Bone marrow smear.
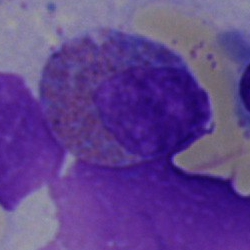Morphology — eosinophil.